250×250. Cropped around one cell. Bone marrow aspirate smear:
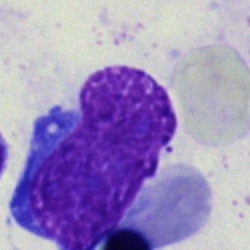

The morphological class is artifact.